Bone marrow aspirate smear:
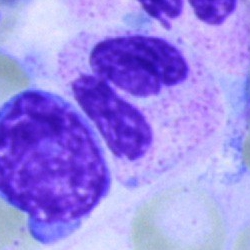

Q: What cell is this?
A: It is a segmented neutrophil.